Bone marrow aspirate smear — 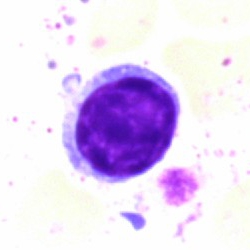
Q: Identify the cell.
A: A lymphocyte.